Bone marrow aspirate smear: 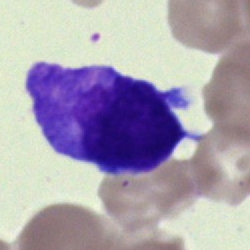Cell — blast.